Bone marrow smear — 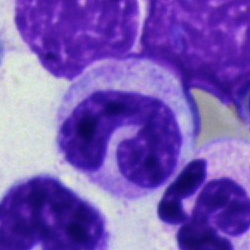 Band neutrophil.